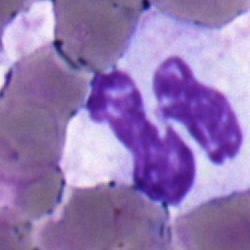 A segmented neutrophil on a bone marrow smear.